Bone marrow aspirate smear
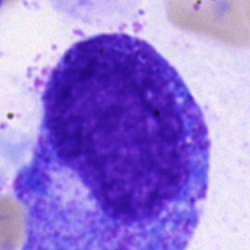

A promyelocyte.